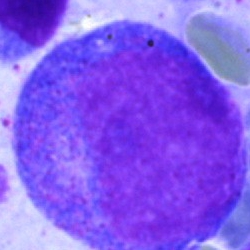

Cell type = promyelocyte.